250×250 · cell of interest centered in the field · bone marrow aspirate smear: 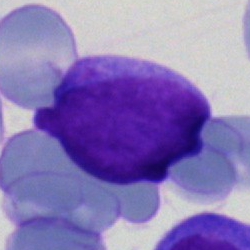
Morphological class — blast.